Bone marrow smear.
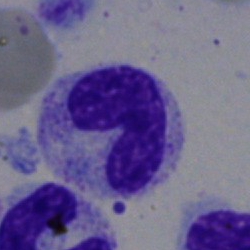Specimen: bone marrow aspirate smear.
Cell type: band neutrophil.